Peripheral blood film:
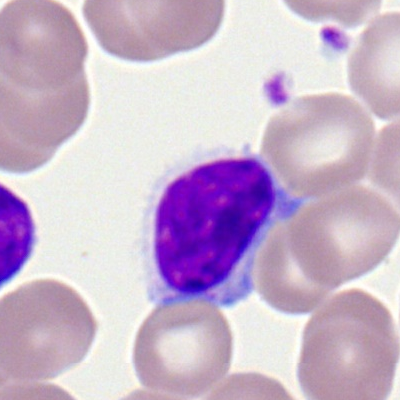
{"cell_type": "typical lymphocyte"}